Bone marrow smear; May-Grünwald-Giemsa/Pappenheim stain.
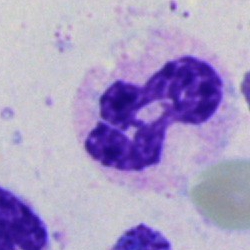

This is a polymorphonuclear neutrophil.